Bone marrow smear.
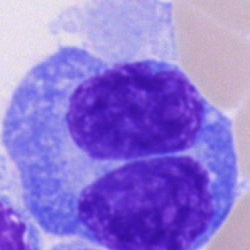
This is a plasma cell.